Bone marrow aspirate smear:
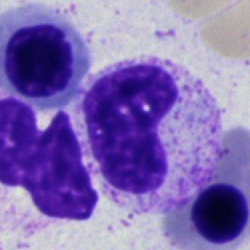 Morphology — neutrophil (band).